Bone marrow smear:
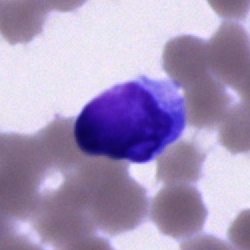 Cell at the center identified as a lymphocyte.